Bone marrow aspirate smear
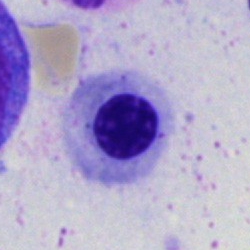Specimen: bone marrow smear.
Classification: nucleated red cell.
Lineage: erythroid.